Bone marrow aspirate smear
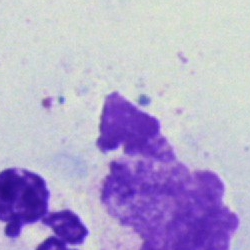

The cell type is artifact.